Bone marrow smear: 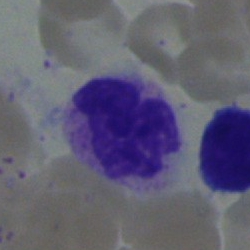

Q: What type of cell is this?
A: Segmented neutrophil.